250×250 px. Bone marrow aspirate smear: 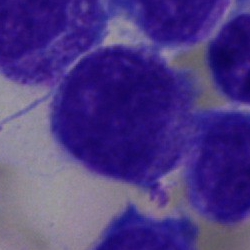

Blast cell.